400 by 400 pixels · peripheral blood smear · field centered on one cell.
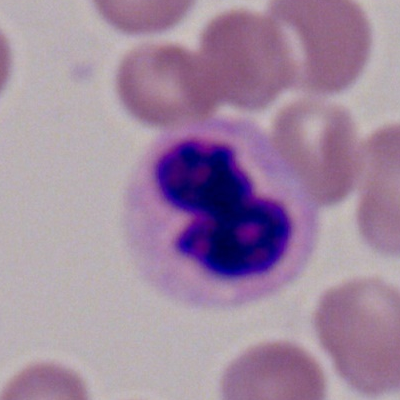Cell type = polymorphonuclear neutrophil.